Bone marrow aspirate smear.
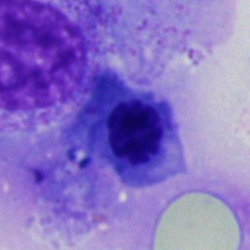 Normoblast.